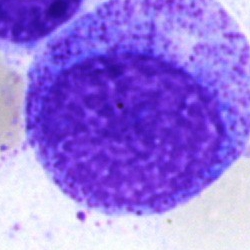

A promyelocyte.